Bone marrow smear. May-Grünwald-Giemsa/Pappenheim stain — 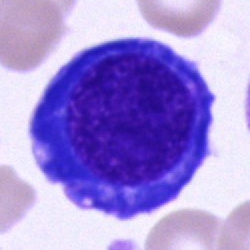Cell type = nucleated red cell.